Bone marrow smear · single-cell crop:
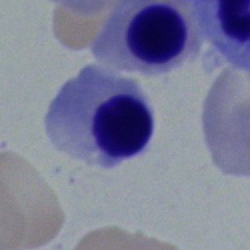Impression — normoblast.